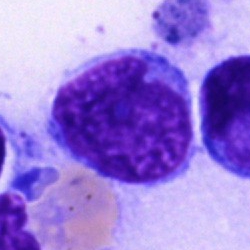

Specimen: bone marrow smear.
Morphological class: blast cell.